Bone marrow smear — 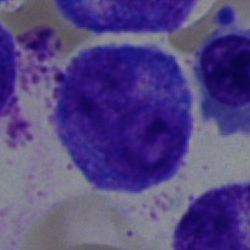
Impression — progranulocyte.